250×250; bone marrow smear — 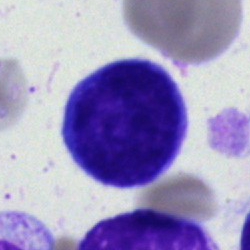The cell shown is a lymphocyte.